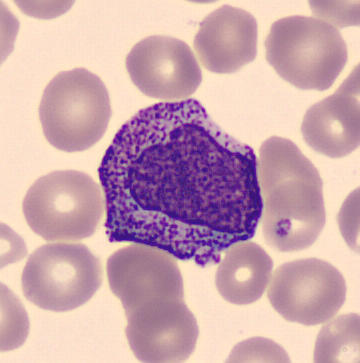

Q: What is this?
A: Promyelocyte.